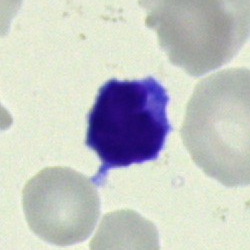

{"cell_type": "lymphocyte"}